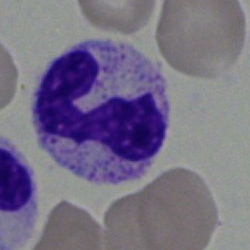 Single-cell crop from a bone marrow smear: band neutrophil.